Peripheral blood film. May-Grünwald-Giemsa-stained. Automated cell imaging (CellaVision DM96) — 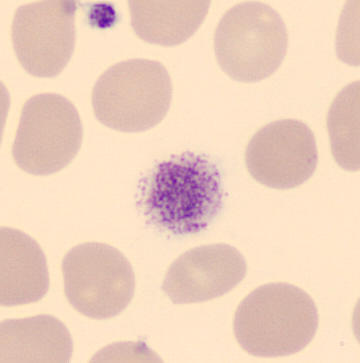
Cell type: platelet.